Bone marrow smear · brightfield, 40× oil-immersion objective.
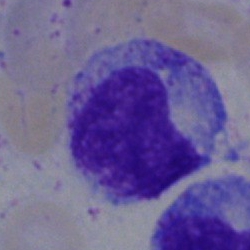

{"cell_type": "metamyelocyte", "lineage": "myeloid"}